Bone marrow aspirate smear.
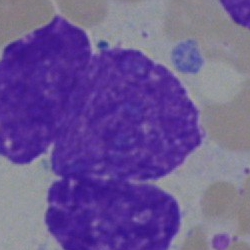Cell at the center identified as an artifact.